Bone marrow aspirate smear:
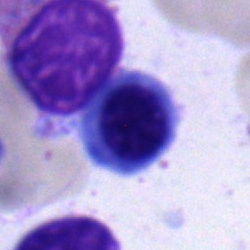
Cell: nucleated red blood cell.